Bone marrow smear. Image size 250×250. Brightfield microscopy, 40× oil immersion:
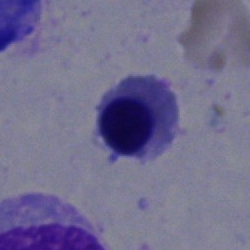 Q: What cell is this?
A: A normoblast.